Cell of interest centered in the field; bone marrow aspirate smear; May-Grünwald-Giemsa/Pappenheim stain
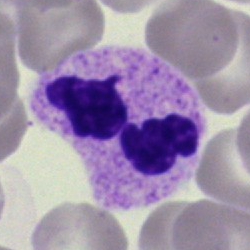
Neutrophil (segmented).